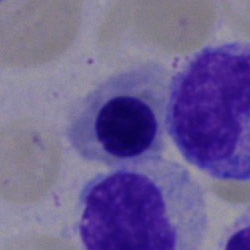Q: What type of cell is this?
A: It is a normoblast.